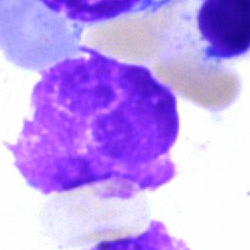 {"cell_type": "artifact"}